Bone marrow smear
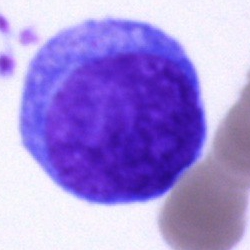
The cell is blast cell.